250×250; bone marrow smear — 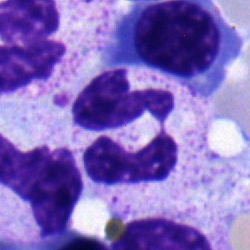
Cell at the center identified as a polymorphonuclear neutrophil.